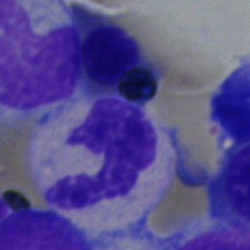

{"cell_type": "neutrophil (segmented)", "lineage": "myeloid"}